Bone marrow aspirate smear. May-Grünwald-Giemsa stain
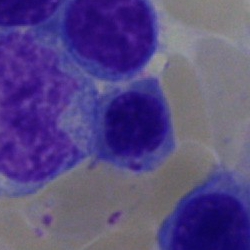Nucleated red blood cell.